Bone marrow aspirate smear.
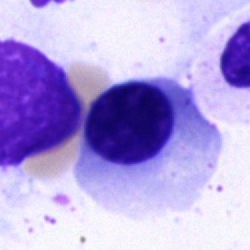 Q: What type of cell is this?
A: Nucleated red blood cell.